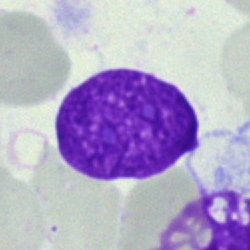
Specimen: bone marrow aspirate smear.
Cell type: artifact.